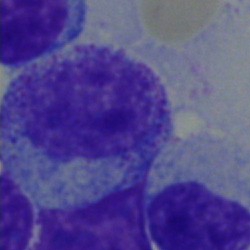
This is a myelocyte.